Bone marrow smear — 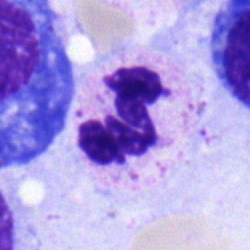 Q: Which cell type is shown here?
A: It is a segmented neutrophil.